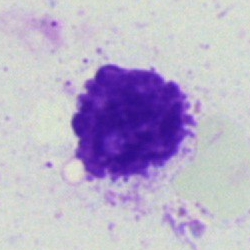{"cell_type": "artifact"}